Bone marrow aspirate smear
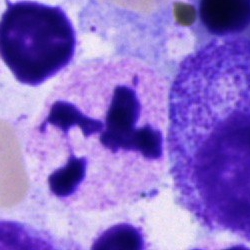

Specimen: bone marrow smear.
Cell type: neutrophil (segmented).
Lineage: myeloid.